Peripheral blood smear
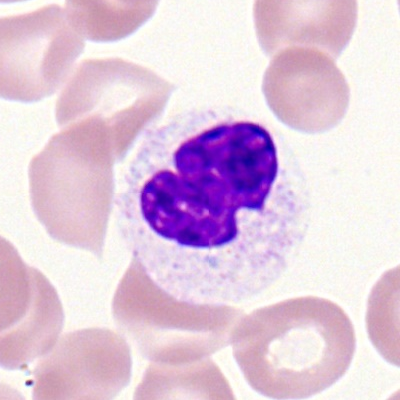

Q: What type of cell is this?
A: This is a polymorphonuclear neutrophil.